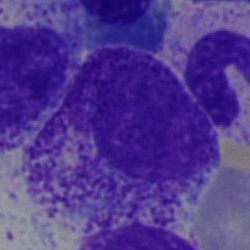

Q: Which cell type is shown here?
A: A myelocyte.